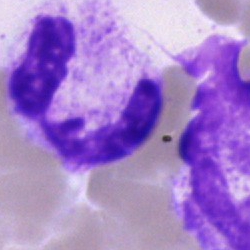

Q: Identify the cell.
A: This is a neutrophil (segmented).